Bone marrow smear: 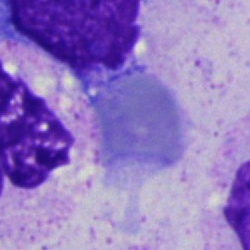 Classification = neutrophil (segmented).